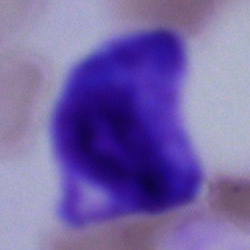 The morphological class is artifact.